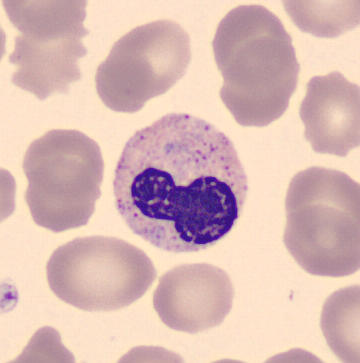

Q: Which cell type is shown here?
A: This is a stab cell. Peripheral blood film · 360×363.